Bone marrow smear:
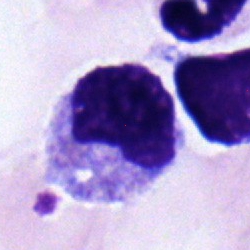
Morphology → metamyelocyte.